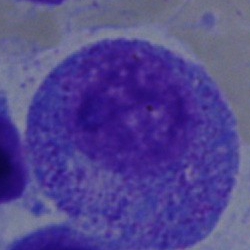

Cell at the center identified as a promyelocyte.